Romanowsky-stained · peripheral blood film · 100× oil immersion, 14.14 px/µm
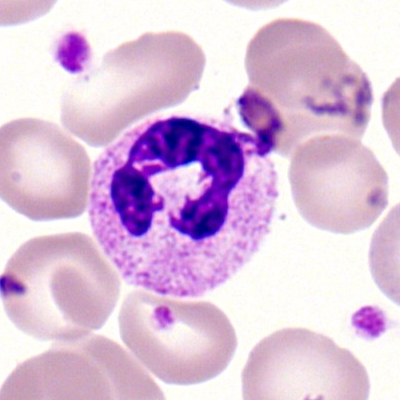
Cell at the center identified as a neutrophil (segmented).